Peripheral blood film: 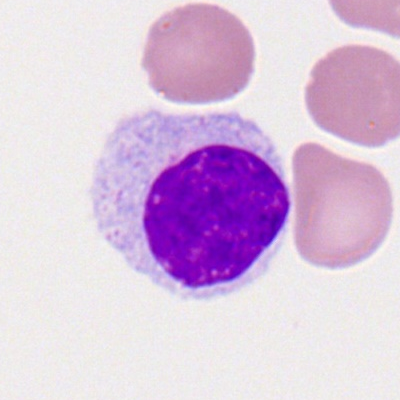The cell shown is a lymphocyte.